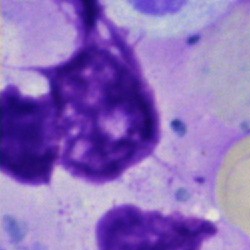

The morphological class is artefact.